Bone marrow aspirate smear: 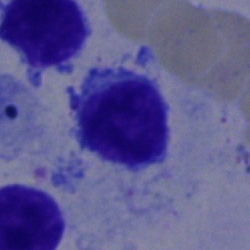
Cell type = lymphocyte.